Bone marrow smear · MGG-stained.
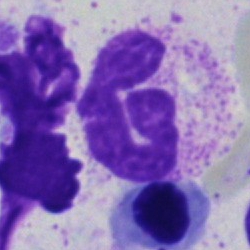
Morphological class: segmented neutrophil.